Bone marrow aspirate smear — 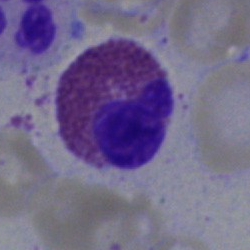

Morphology — eosinophilic granulocyte.